Bone marrow smear; cropped around one cell:
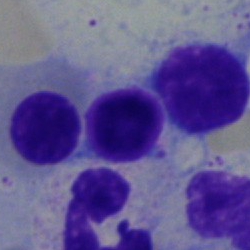

Q: Identify the cell.
A: Nucleated red cell.